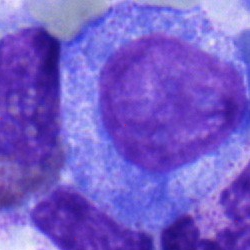Cell at the center identified as a progranulocyte.